May-Grünwald-Giemsa stain · bone marrow smear · field centered on one cell.
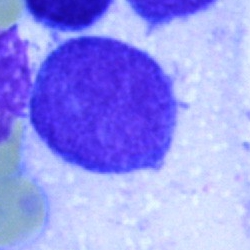Showing a blast.